MGG-stained. Bone marrow aspirate smear: 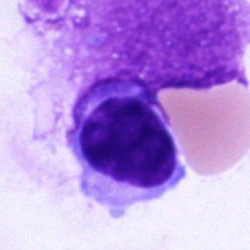Morphological class = plasmacyte.